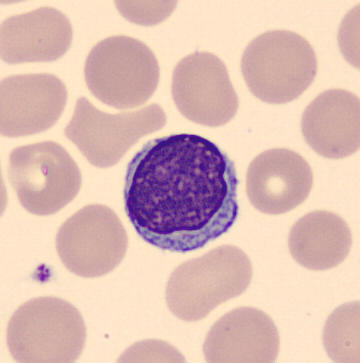 Acquisition: Cropped around one cell · peripheral blood film. The cell shown is a lymphocyte.